Field centered on one cell. Peripheral blood smear.
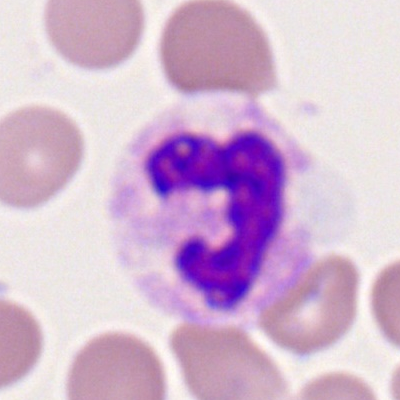This is a neutrophil (segmented).